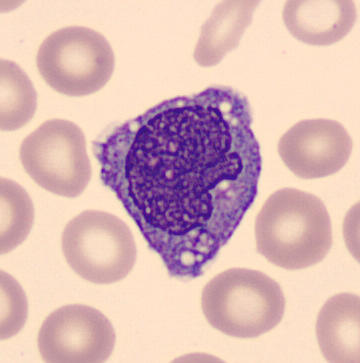
Preparation: Imaged on a CellaVision DM96 analyser · peripheral blood smear.

Morphological class: monocyte.